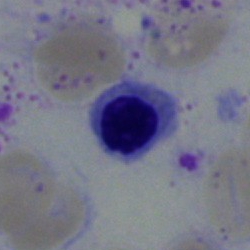 Impression → erythroblast.